Bone marrow smear.
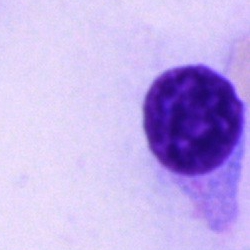
Morphology consistent with an unidentifiable cell.